Bone marrow aspirate smear. Field centered on one cell
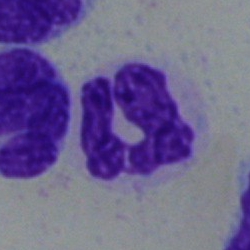Q: What is the morphological classification of this cell?
A: This is a neutrophil (segmented).